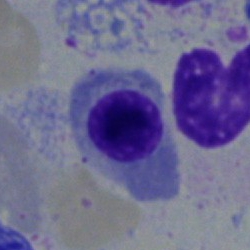
Q: Which cell type is shown here?
A: Nucleated red blood cell.